Bone marrow smear
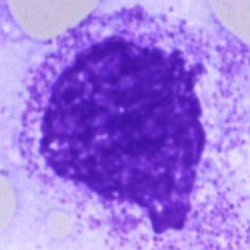

Q: What is shown here?
A: An artifact.